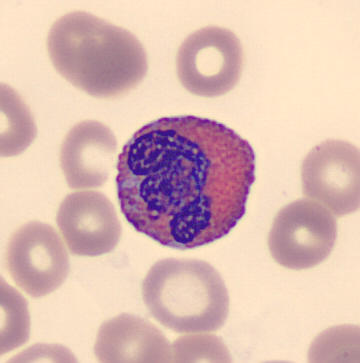
Cell type = eosinophilic granulocyte.

May-Grünwald-Giemsa-stained; peripheral blood smear.